May-Grünwald-Giemsa/Pappenheim stain; bone marrow smear
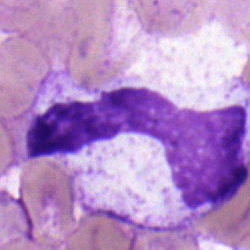

Specimen: bone marrow smear.
Cell: neutrophil (band).